Bone marrow smear — 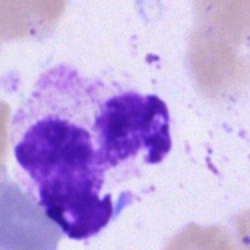 Cell type — polymorphonuclear neutrophil.